Bone marrow aspirate smear.
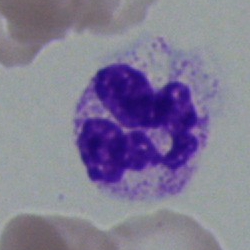 Q: What is the morphological classification of this cell?
A: This is a segmented neutrophil.